Bone marrow aspirate smear
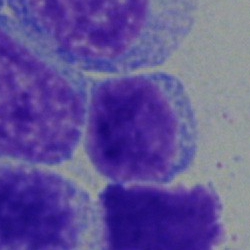

Cell = lymphocyte.